Bone marrow smear — 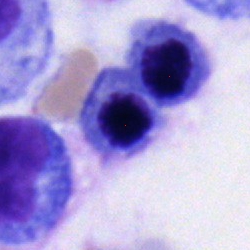
Q: What is shown here?
A: Neutrophil (segmented).